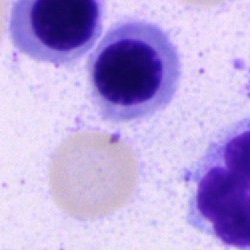 Morphological class — nucleated red cell.